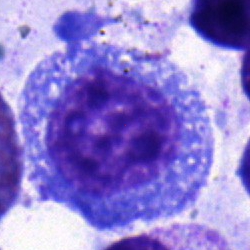 Q: What is the morphological classification of this cell?
A: It is a progranulocyte.